Field centered on one cell · peripheral blood smear.
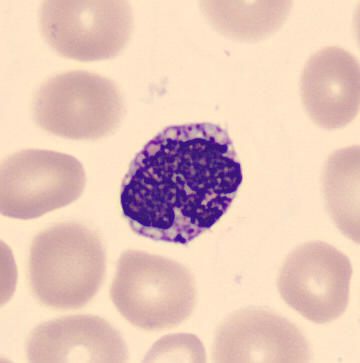Q: Identify the cell.
A: This is a basophilic granulocyte.